Bone marrow aspirate smear
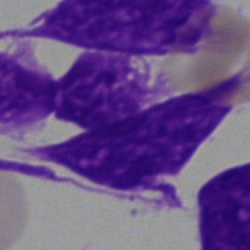Morphological class = artifact.